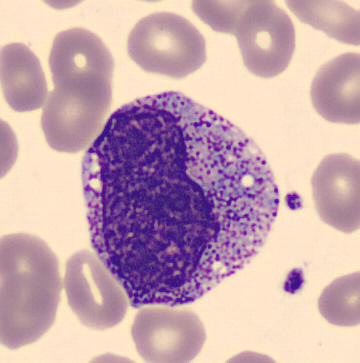
Image: Field centered on one cell; peripheral blood film. Q: What cell is this?
A: It is a promyelocyte.